Bone marrow smear; 40× oil immersion; 250×250: 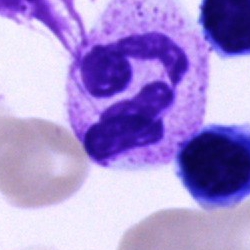Showing a segmented neutrophil.